Bone marrow smear; MGG-stained
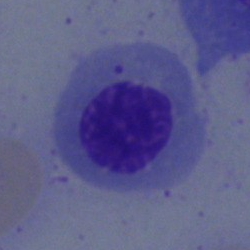

A nucleated red cell.